Bone marrow smear
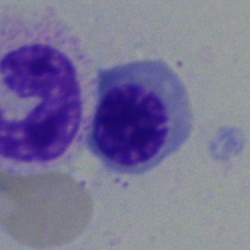Classification = nucleated red cell.